Bone marrow aspirate smear: 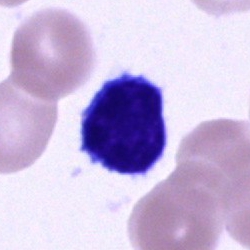
Classification = lymphocyte.